Bone marrow aspirate smear:
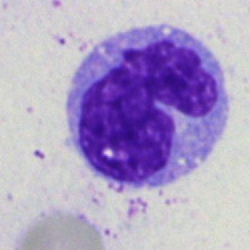
{"cell_type": "monocyte"}